Bone marrow aspirate smear:
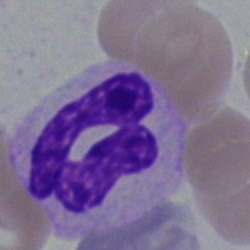

The classification is polymorphonuclear neutrophil.